Bone marrow aspirate smear: 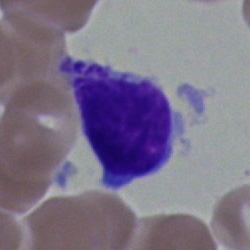 Showing a lymphocyte.